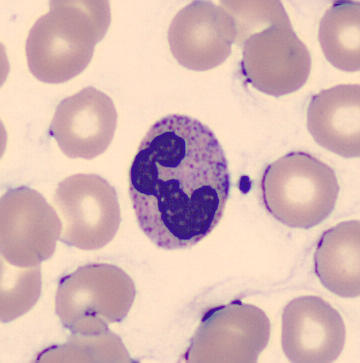

This is a segmented neutrophil. Preparation: Peripheral blood smear.